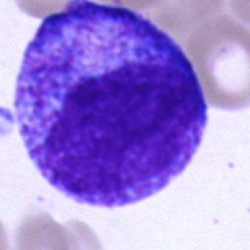

Specimen: bone marrow aspirate smear.
Cell: progranulocyte.
Lineage: myeloid.